Bone marrow aspirate smear.
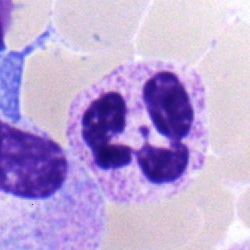Morphological class: neutrophil (segmented).